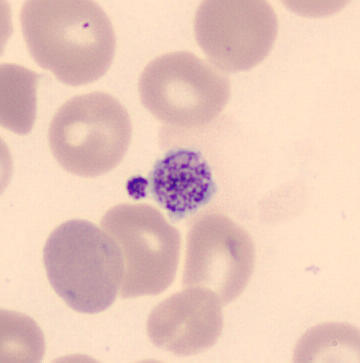

Image: Peripheral blood film. Imaged on a CellaVision DM96 analyser. Impression → thrombocyte.